Bone marrow smear: 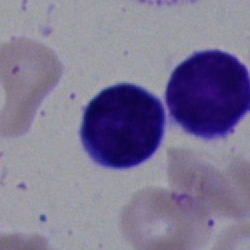 Q: Which cell type is shown here?
A: Lymphocyte.